250×250. Bone marrow aspirate smear — 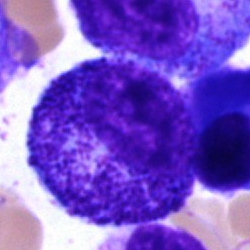
Progranulocyte.